Bone marrow smear; 250×250: 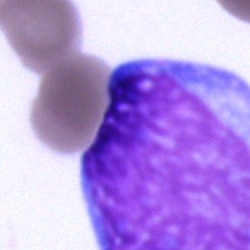

This is a blast cell.